Bone marrow smear:
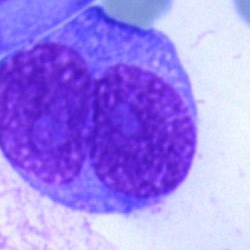
{"cell_type": "blast cell"}